40× oil immersion; MGG-stained; bone marrow aspirate smear — 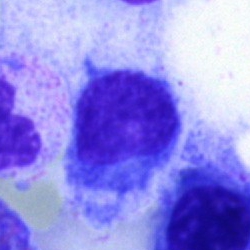Cell: hairy cell.